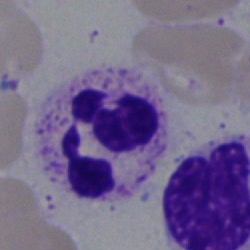
Bone marrow smear showing a polymorphonuclear neutrophil.